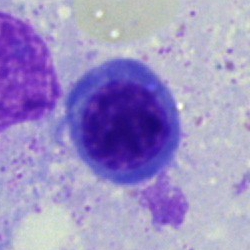 Specimen: bone marrow smear.
Classification: nucleated red cell.
Lineage: erythroid.